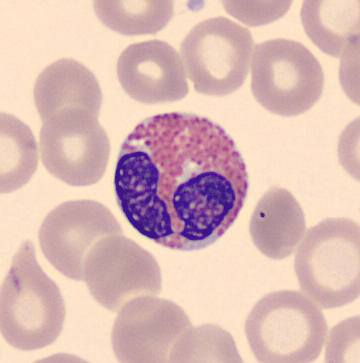 Classification — eosinophil.